Bone marrow smear; brightfield, 40× oil-immersion objective
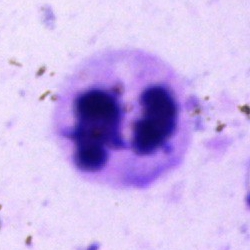Morphology consistent with a segmented neutrophil.